Bone marrow aspirate smear. May-Grünwald-Giemsa stain. Field centered on one cell:
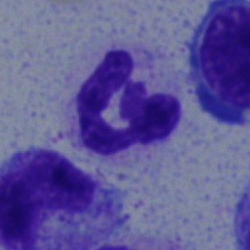

The cell shown is a polymorphonuclear neutrophil.